Bone marrow smear; brightfield microscopy, 40× oil immersion.
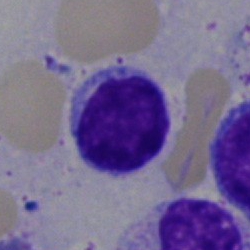
This is a lymphocyte.